Bone marrow aspirate smear. 40× objective, oil immersion. May-Grünwald-Giemsa stain:
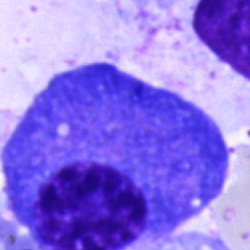
This is a plasmacyte.